Cropped around one cell · May-Grünwald-Giemsa/Pappenheim stain · bone marrow smear
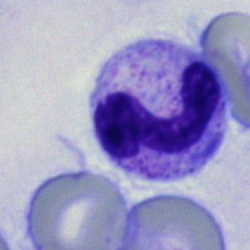 Morphological class = neutrophil (segmented).